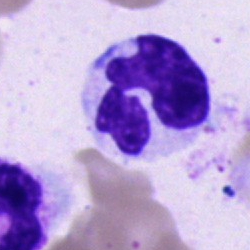 Cell — segmented neutrophil.